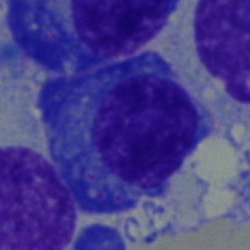 Impression — plasmacyte.